Bone marrow aspirate smear — 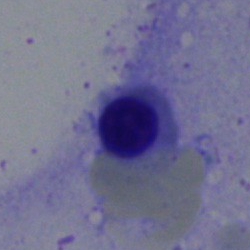 The cell shown is an erythroblast.